Bone marrow smear.
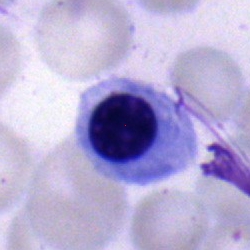
The cell shown is a normoblast.